Bone marrow aspirate smear — 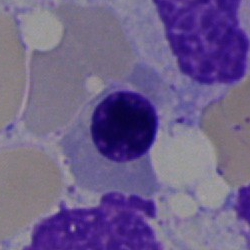

Nucleated red cell.